Bone marrow aspirate smear: 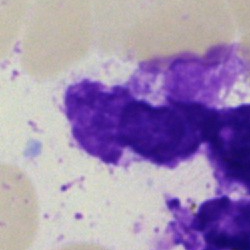
The cell shown is an artefact.